Bone marrow smear:
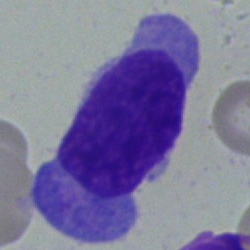

A blast cell.